Bone marrow aspirate smear.
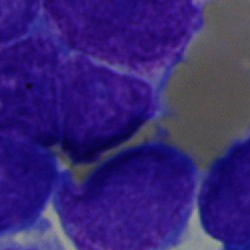 Specimen: bone marrow aspirate smear.
Classification: blast cell.